Pappenheim-stained; bone marrow smear — 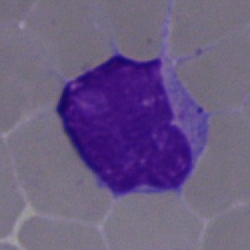Showing a lymphocyte.